Bone marrow smear — 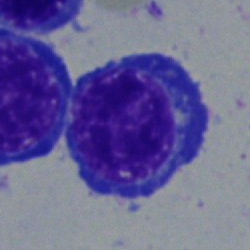Specimen: bone marrow aspirate smear.
Cell type: proerythroblast.
Lineage: erythroid.